Brightfield microscopy, 40× oil immersion; Pappenheim-stained; bone marrow smear: 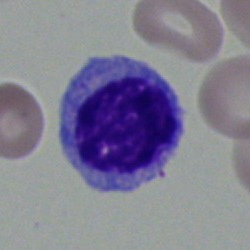Classification — myelocyte.